Peripheral blood smear; single-cell crop; CellaVision DM96:
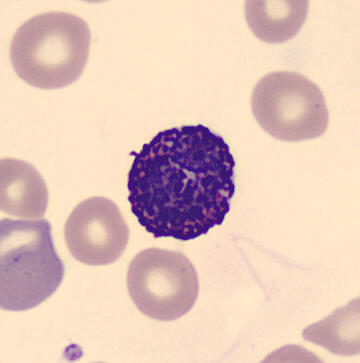
This is a basophil.